Bone marrow smear: 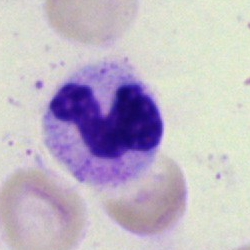

Cell: neutrophil (segmented).